Pappenheim-stained. Bone marrow smear — 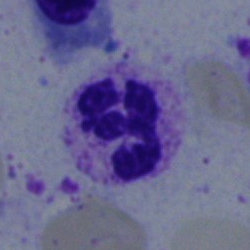

Morphological class — segmented neutrophil.